Single-cell crop · bone marrow smear · 40× objective, oil immersion:
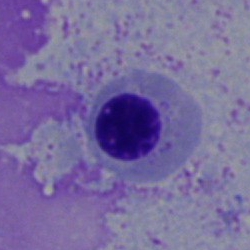

Specimen: bone marrow aspirate smear.
Classification: nucleated red cell.
Lineage: erythroid.